Bone marrow smear · 250×250 px.
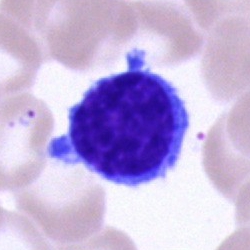
{"cell_type": "lymphocyte", "lineage": "lymphoid"}